Bone marrow aspirate smear: 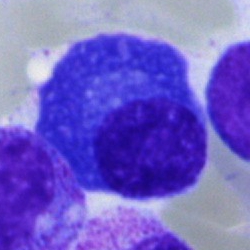
Showing a plasma cell.